Brightfield microscopy, 40× oil immersion; bone marrow smear:
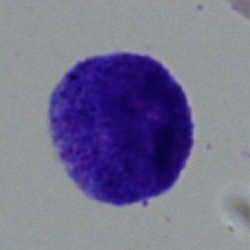Q: What is the morphological classification of this cell?
A: This is a promyelocyte.